Cropped around one cell · bone marrow smear:
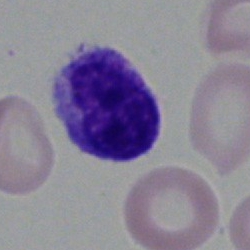
Cell at the center identified as a metamyelocyte.